Bone marrow aspirate smear · May-Grünwald-Giemsa stain:
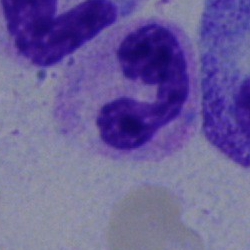

Specimen: bone marrow aspirate smear.
Classification: segmented neutrophil.
Lineage: myeloid.